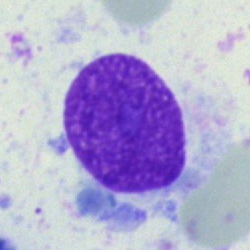

Cell — artifact.